Bone marrow aspirate smear. 250×250 px.
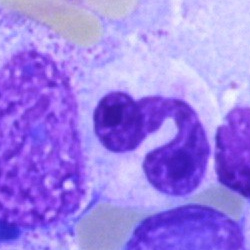 Cell = segmented neutrophil.